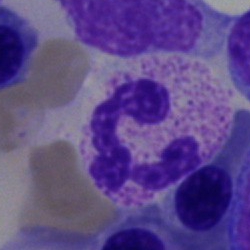

Morphological class — polymorphonuclear neutrophil.